Bone marrow aspirate smear · 40× oil immersion:
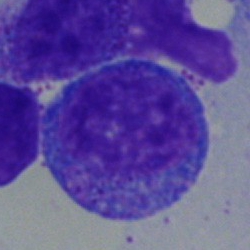 Q: Which cell type is shown here?
A: Promyelocyte.